Romanowsky-stained · peripheral blood film.
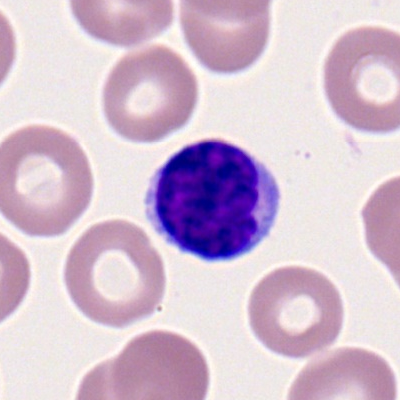
Impression — lymphocyte.